Peripheral blood smear
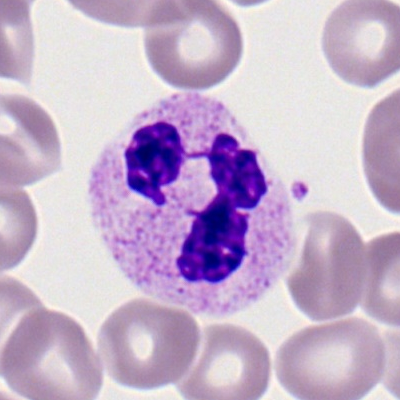
Specimen: peripheral blood film.
Morphological class: neutrophil (segmented).